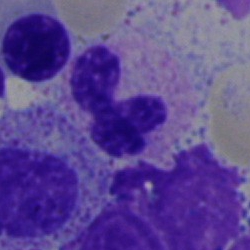

Bone marrow aspirate smear, cell at the center — neutrophil (segmented).